Pappenheim-stained · cell of interest centered in the field · bone marrow smear:
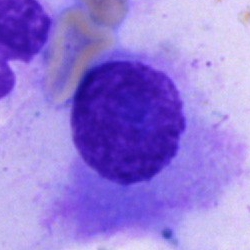

A plasmacyte.